Single-cell crop. Bone marrow smear — 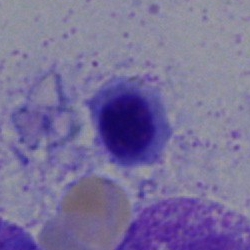

This is a nucleated red cell.